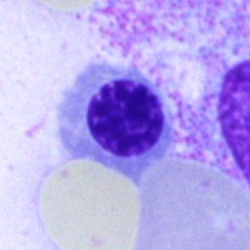

Classification: erythroblast.